Peripheral blood smear.
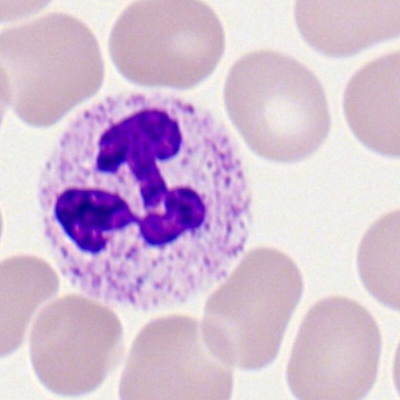Morphological class — segmented neutrophil.